Bone marrow aspirate smear:
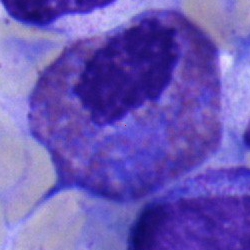 Showing an eosinophil.